May-Grünwald-Giemsa/Pappenheim stain. Cell of interest centered in the field. Bone marrow aspirate smear: 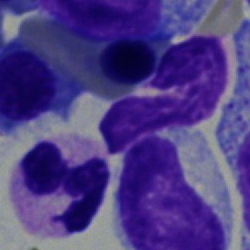Q: Identify the cell.
A: Segmented neutrophil.